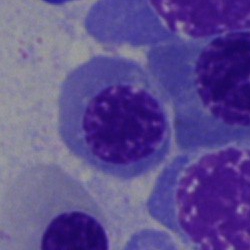 Cell at the center identified as a normoblast.